Bone marrow smear · Pappenheim-stained · image size 250×250 — 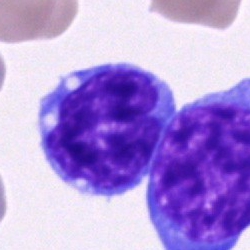Cell at the center identified as a blast.